Bone marrow smear; field centered on one cell — 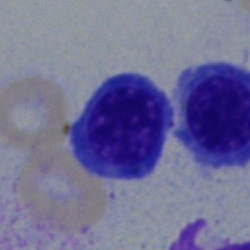

Classification — lymphocyte.